Cropped around one cell · bone marrow aspirate smear — 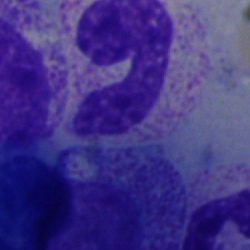 Q: Identify the cell.
A: A band neutrophil.